Bone marrow aspirate smear.
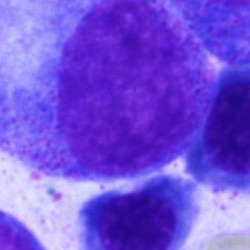A promyelocyte.